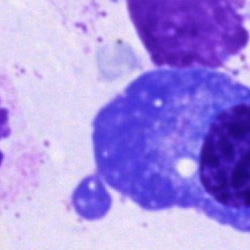

The classification is plasma cell.